Bone marrow aspirate smear.
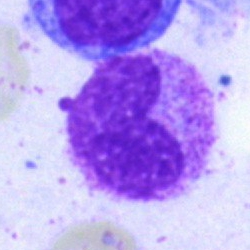 Showing a metamyelocyte.